Cropped around one cell · bone marrow smear.
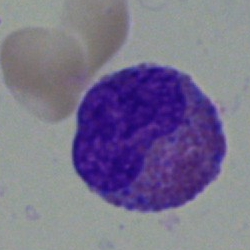 Morphological class: eosinophil.